Bone marrow smear.
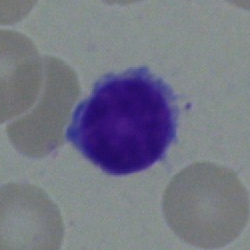Showing a lymphocyte.